250×250 px · bone marrow smear.
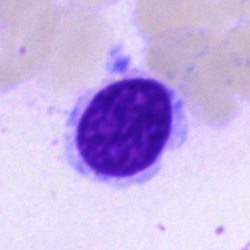
Showing a lymphocyte.